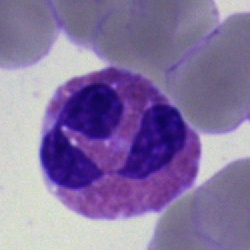

An eosinophil on a bone marrow smear.